May-Grünwald-Giemsa stain. Bone marrow smear
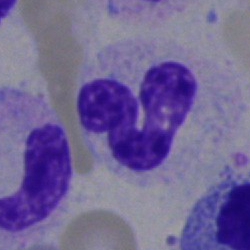
Classification = neutrophil (segmented).